40× oil immersion; bone marrow aspirate smear — 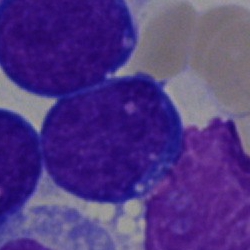
Morphology — blast cell.